Romanowsky-stained · peripheral blood smear.
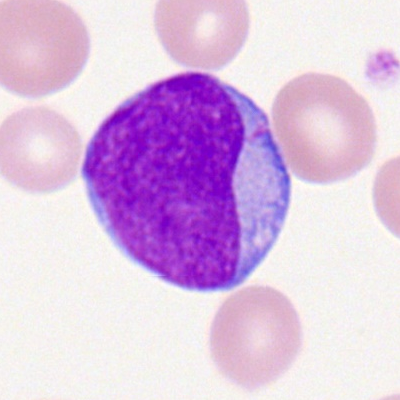Showing a myeloid blast.